Bone marrow aspirate smear — 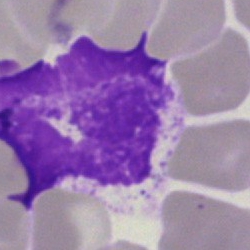

Morphology consistent with an artifact.